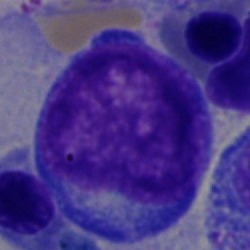

Q: Identify the cell.
A: A blast.